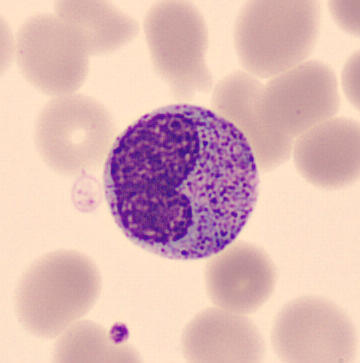Image: MGG-stained. Peripheral blood smear. Morphology consistent with a metamyelocyte.